100× oil immersion, 14.14 px/µm. 400×400. Peripheral blood smear.
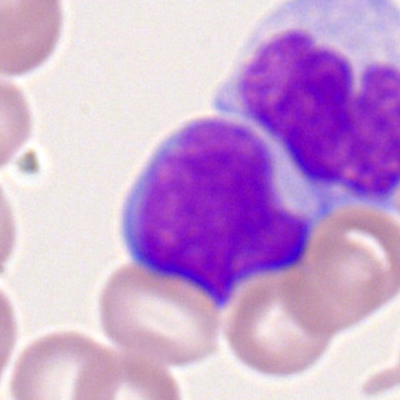 Cell at the center identified as a myeloblast.